Brightfield microscopy, 40× oil immersion. Bone marrow smear:
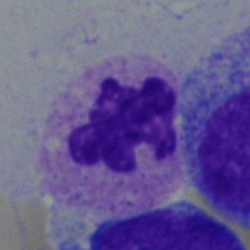

The morphological class is neutrophil (segmented).